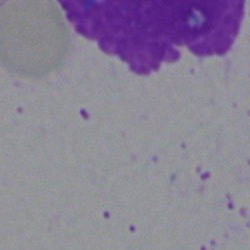

{"cell_type": "artifact"}